Bone marrow aspirate smear · image size 250×250 · brightfield microscopy, 40× oil immersion
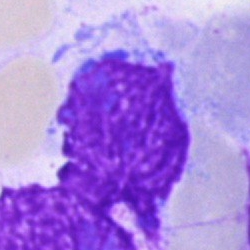

Q: What is shown here?
A: This is an artifact.